Bone marrow aspirate smear; 250 by 250 pixels
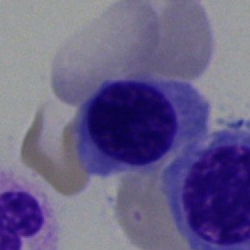A normoblast.